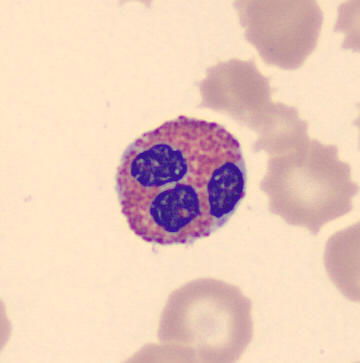

Peripheral blood smear. Morphological class = eosinophilic granulocyte.